Single-cell crop; bone marrow smear: 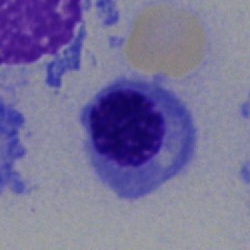 The cell type is nucleated red blood cell.